Bone marrow smear — 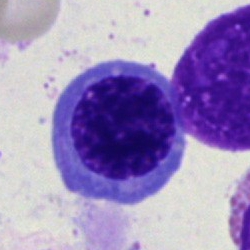
Specimen: bone marrow smear.
Cell: nucleated red blood cell.